Bone marrow smear:
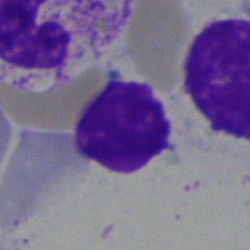 This is an artefact.